Bone marrow smear · field centered on one cell.
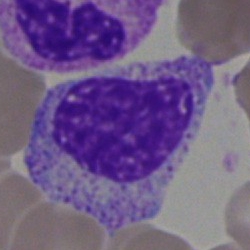
{"cell_type": "myelocyte", "lineage": "myeloid"}